Image size 250×250; field centered on one cell; bone marrow smear.
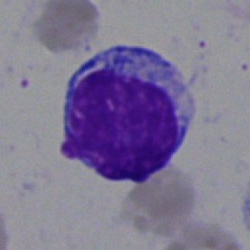

Q: What cell is this?
A: A lymphocyte.